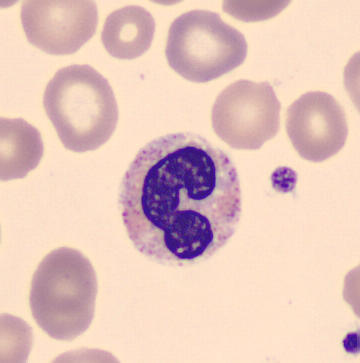

Impression → band-form neutrophil.
Acquisition: 360×363. Peripheral blood film.